250×250 px. Bone marrow aspirate smear.
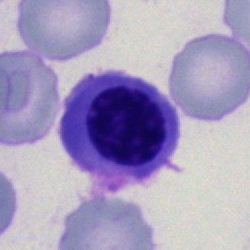
Showing a normoblast.